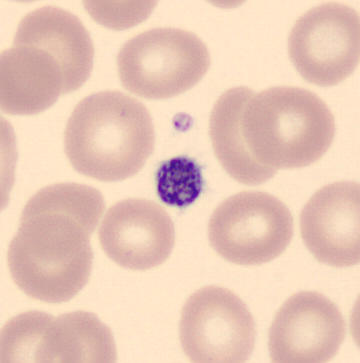

Preparation: Peripheral blood film.
The morphological class is platelet.